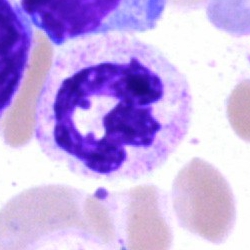Specimen: bone marrow smear.
Cell type: polymorphonuclear neutrophil.
Lineage: myeloid.